Peripheral blood smear
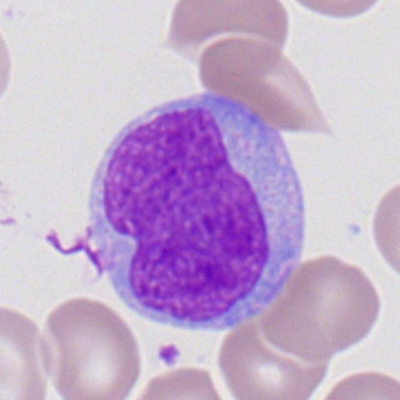

This is a myeloblast.